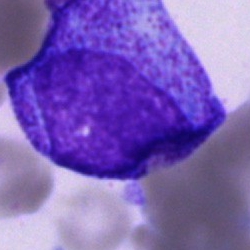{"cell_type": "progranulocyte", "lineage": "myeloid"}